Bone marrow aspirate smear; 40× oil immersion — 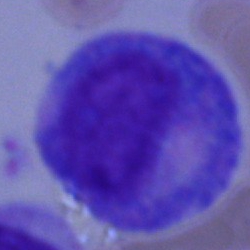
The cell type is promyelocyte.